Bone marrow smear. Pappenheim-stained.
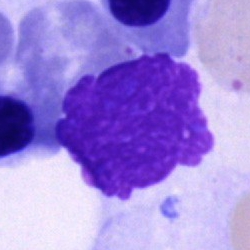 Morphological class: artefact.